Bone marrow aspirate smear; 250 by 250 pixels.
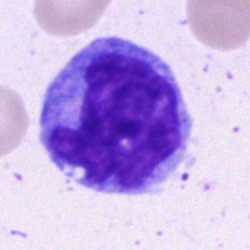 Morphological class: monocyte.